Romanowsky-stained. Brightfield, 100× oil-immersion objective. Peripheral blood smear:
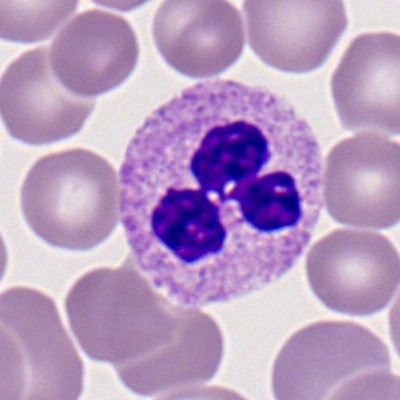
Q: Which cell type is shown here?
A: A neutrophil (segmented).